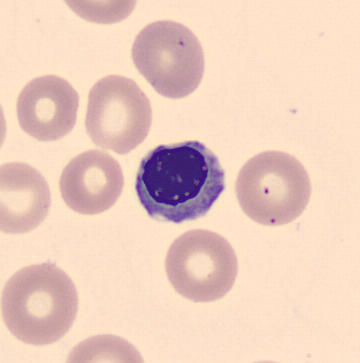

Peripheral blood film. Morphology → nucleated red cell.